Bone marrow smear. 250×250 px:
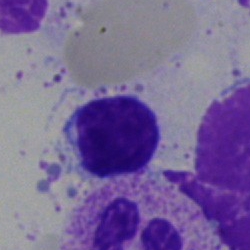Lymphocyte.